Brightfield microscopy, 40× oil immersion · bone marrow smear — 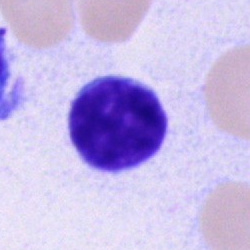 Specimen: bone marrow smear.
Classification: lymphocyte.